Bone marrow aspirate smear — 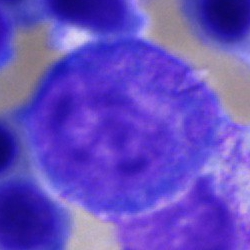

Q: Which cell type is shown here?
A: Progranulocyte.